Bone marrow smear:
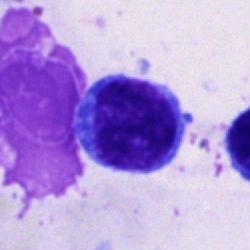

The cell type is lymphocyte.